May-Grünwald-Giemsa/Pappenheim stain. Bone marrow aspirate smear: 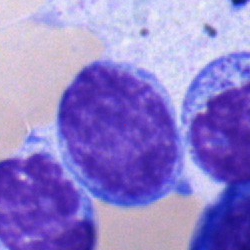Q: Which cell type is shown here?
A: This is a blast.